Cropped around one cell · bone marrow smear:
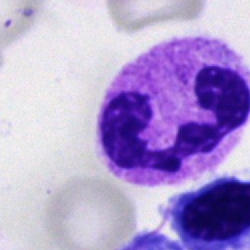

Morphological class = neutrophil (segmented).